Bone marrow aspirate smear.
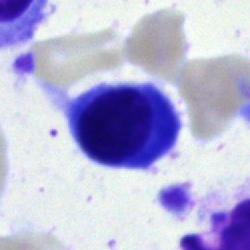 Q: Identify the cell.
A: It is a nucleated red blood cell.